Bone marrow aspirate smear.
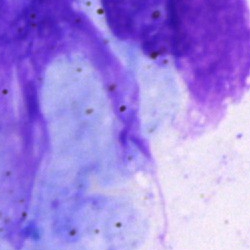 Classification = artefact.